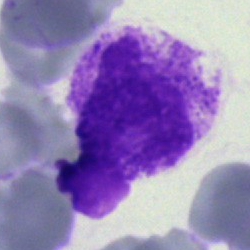 Classification = artefact.